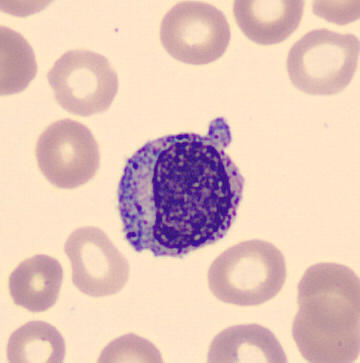
Specimen: peripheral blood smear.
Morphological class: metamyelocyte.